Bone marrow aspirate smear.
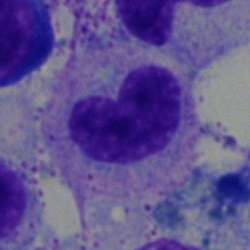

Showing a band-form neutrophil.